Bone marrow aspirate smear — 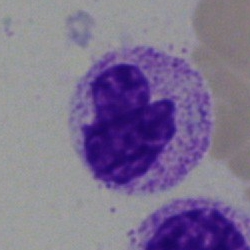

Classification — neutrophil (segmented).